Bone marrow smear · single-cell crop: 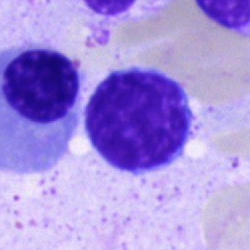 Cell type — lymphocyte.